Bone marrow smear — 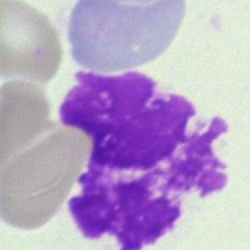
Cell — artefact.